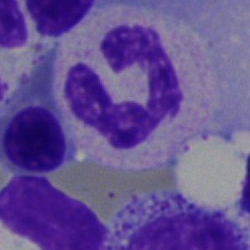 {"cell_type": "neutrophil (segmented)"}